Single-cell crop · peripheral blood smear · 400×400 px
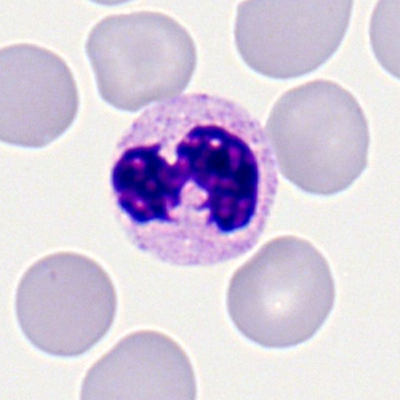 Impression — segmented neutrophil.